Bone marrow aspirate smear:
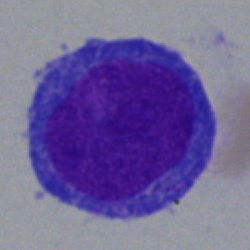Cell — blast.